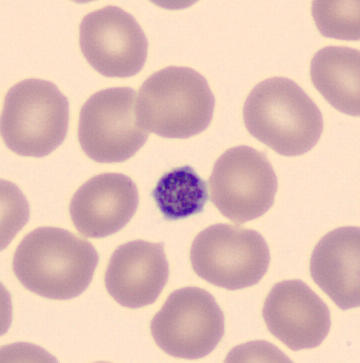
Acquisition: 360×363 px; peripheral blood smear.

Impression — thrombocyte.